Bone marrow smear. MGG-stained.
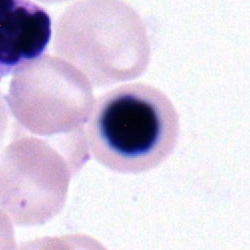 Q: What cell is this?
A: A nucleated red blood cell.